40× oil immersion. Bone marrow aspirate smear. 250×250 px:
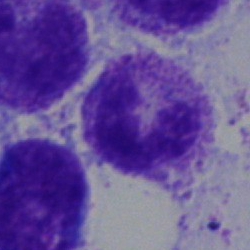 A segmented neutrophil.